Bone marrow aspirate smear: 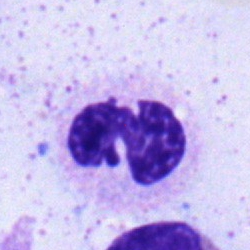A neutrophil (segmented).